Bone marrow smear; 250×250:
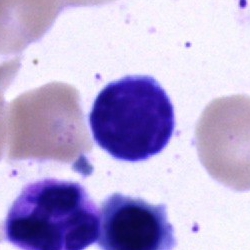 Lymphocyte.